Bone marrow aspirate smear.
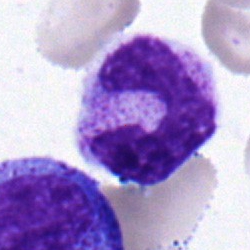

This is a band-form neutrophil.